40× objective, oil immersion. Bone marrow smear — 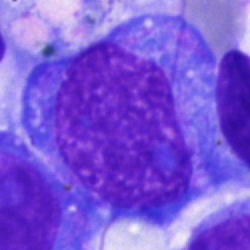
The cell shown is a progranulocyte.